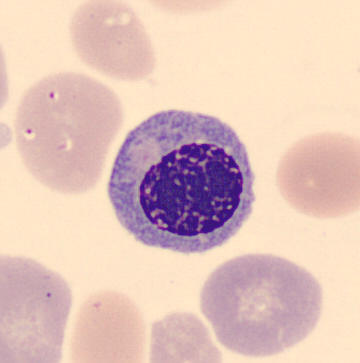Image: Peripheral blood film · MGG stain.

Identified as an erythroblast.